250 by 250 pixels; bone marrow smear; single-cell crop — 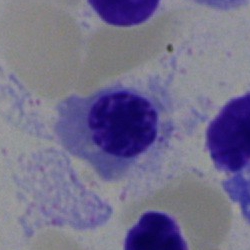This is a nucleated red blood cell.